Bone marrow aspirate smear:
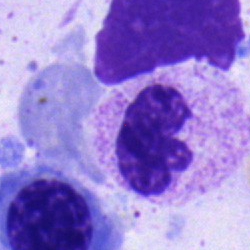

A stab cell.